Cropped around one cell. Peripheral blood smear. Image size 400×400:
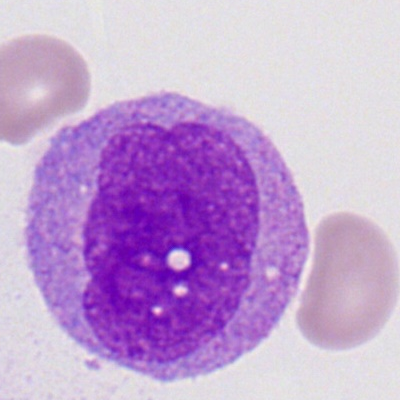
Q: What is shown here?
A: This is a myeloblast.